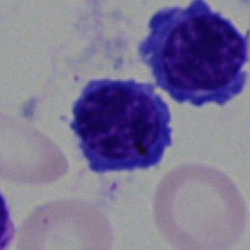 A nucleated red blood cell.